Peripheral blood smear · single-cell crop · automated cell imaging (CellaVision DM96).
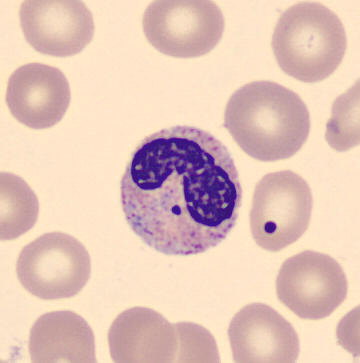

Q: Identify the cell.
A: Band-form neutrophil.